Bone marrow aspirate smear:
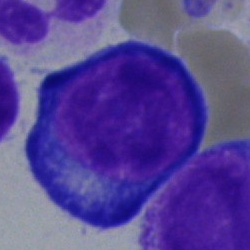 Morphology → pronormoblast.